Bone marrow smear.
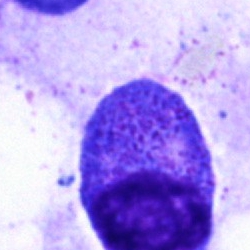 Q: Identify the cell.
A: It is a progranulocyte.